Bone marrow smear
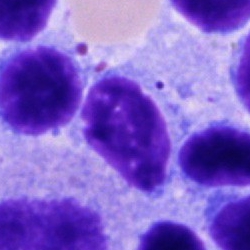 Q: What is the morphological classification of this cell?
A: This is a lymphocyte.